Bone marrow aspirate smear; May-Grünwald-Giemsa/Pappenheim stain
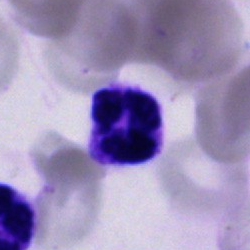A polymorphonuclear neutrophil.